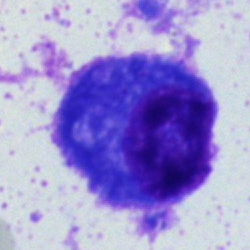
Q: Identify the cell.
A: Plasmacyte.